Peripheral blood film.
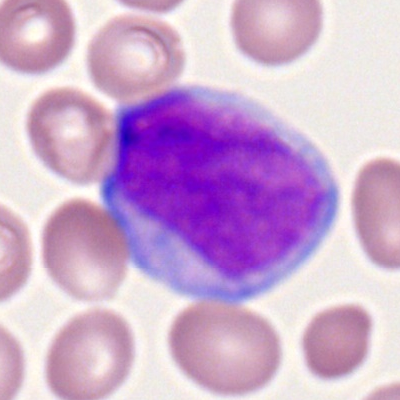

Classification: myeloblast.